Peripheral blood smear — 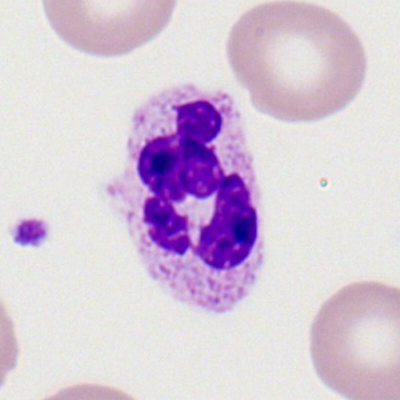
{"cell_type": "polymorphonuclear neutrophil", "lineage": "myeloid"}